40× objective, oil immersion; bone marrow aspirate smear; 250×250 px:
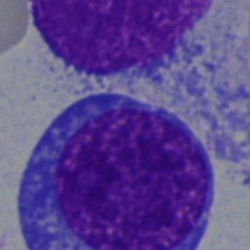

Specimen: bone marrow smear.
Classification: pronormoblast.
Lineage: erythroid.